400 by 400 pixels; peripheral blood smear.
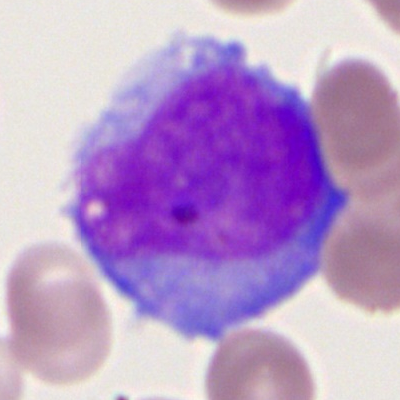
A myeloid blast.